Bone marrow smear.
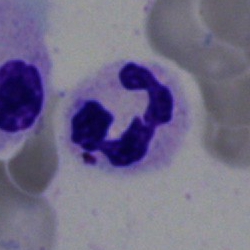 A neutrophil (segmented).